250×250 · bone marrow aspirate smear
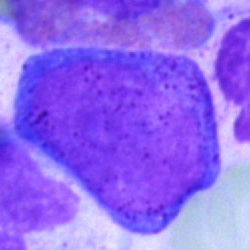

Cell at the center identified as a progranulocyte.